Bone marrow aspirate smear · single-cell crop · 40× oil immersion: 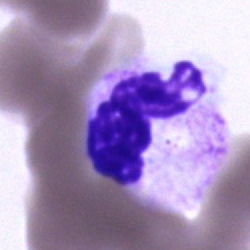 Cell at the center identified as a polymorphonuclear neutrophil.